Peripheral blood film: 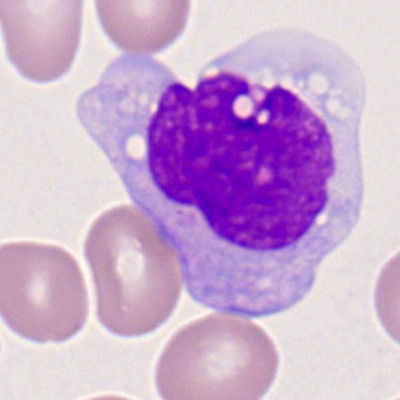
This is a monocyte.